250 by 250 pixels · cropped around one cell · bone marrow aspirate smear — 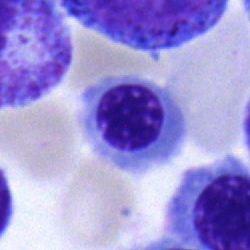 Cell — nucleated red cell.